Bone marrow aspirate smear: 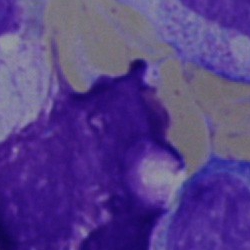
Morphology → artifact.